Bone marrow smear; Pappenheim-stained: 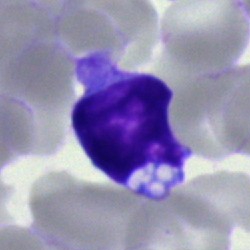Lymphocyte.